MGG-stained · bone marrow aspirate smear.
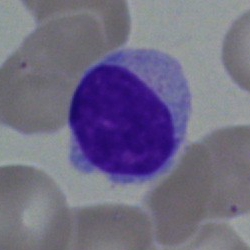The cell type is lymphocyte.